Cell of interest centered in the field · bone marrow smear · May-Grünwald-Giemsa/Pappenheim stain — 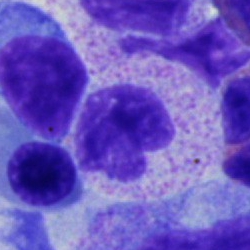 Specimen: bone marrow aspirate smear.
Morphological class: neutrophil (band).
Lineage: myeloid.